Brightfield microscopy, 40× oil immersion · bone marrow aspirate smear — 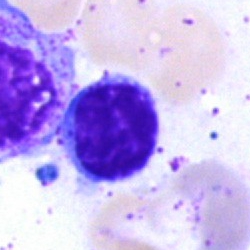 Morphology consistent with a lymphocyte.